Bone marrow aspirate smear · image size 250×250:
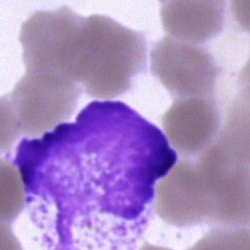 Cell at the center identified as an artifact.